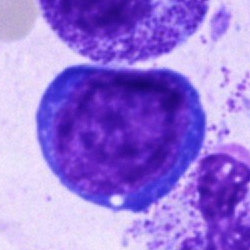

Q: What is the morphological classification of this cell?
A: Pronormoblast.